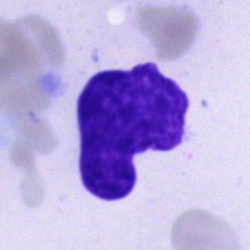

Morphological class — artefact.